Cell of interest centered in the field; 250×250 px; bone marrow smear
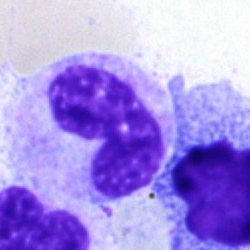
The classification is band-form neutrophil.